Pappenheim-stained. Bone marrow smear. Field centered on one cell: 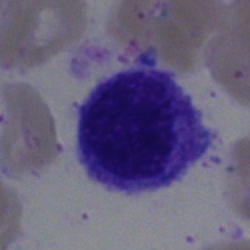 A lymphocyte.